Bone marrow aspirate smear.
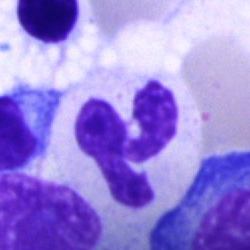

Specimen: bone marrow aspirate smear.
Cell type: polymorphonuclear neutrophil.
Lineage: myeloid.